Bone marrow smear:
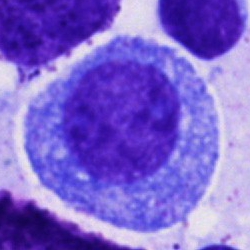
This is a progranulocyte.